Bone marrow smear: 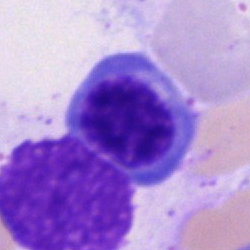 Cell — nucleated red cell.